250 by 250 pixels · bone marrow aspirate smear:
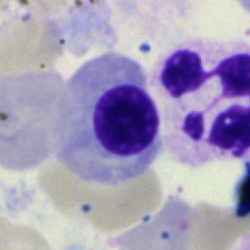
Nucleated red blood cell.